Field centered on one cell. Bone marrow smear
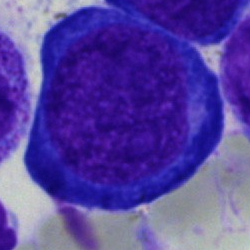

Cell type — pronormoblast.